250×250 · bone marrow smear
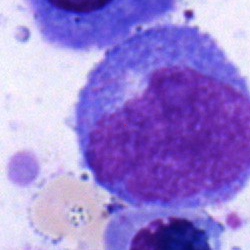

Specimen: bone marrow smear.
Morphological class: progranulocyte.
Lineage: myeloid.